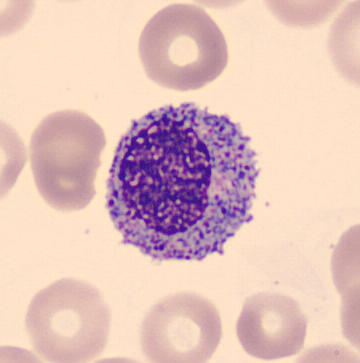
Morphology → myelocyte.